250×250 px · bone marrow aspirate smear · cropped around one cell — 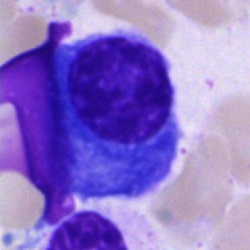Q: What is the morphological classification of this cell?
A: A plasmacyte.